Bone marrow aspirate smear — 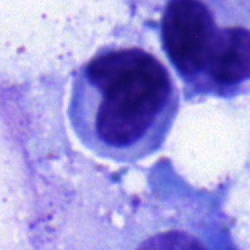

Morphology → band-form neutrophil.